Bone marrow aspirate smear; 250 by 250 pixels; 40× objective, oil immersion: 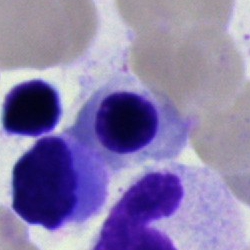Classification = basophilic granulocyte.